Bone marrow smear · field centered on one cell · 250×250 px: 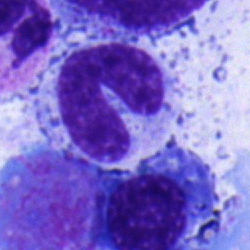Showing a neutrophil (band).